Single-cell crop · bone marrow aspirate smear · 40× oil immersion.
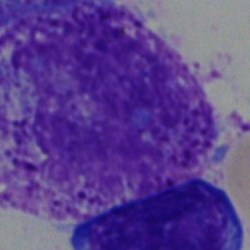
Showing a blast.